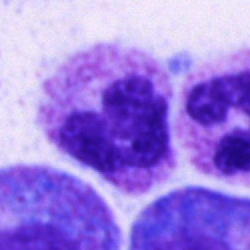Cell at the center identified as a polymorphonuclear neutrophil.